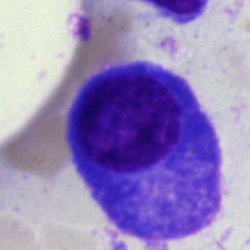
Cell type: plasmacyte.